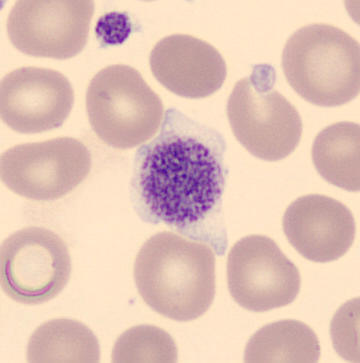Q: What is this?
A: A platelet. Image: CellaVision DM96 digital cell image. Peripheral blood film.